Bone marrow smear — 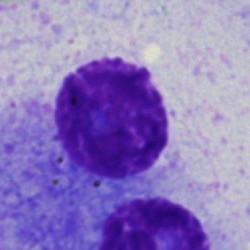Q: What is shown here?
A: This is an artefact.